Peripheral blood film · cell of interest centered in the field · Romanowsky stain:
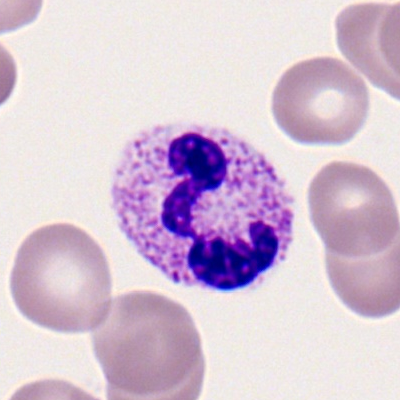Specimen: peripheral blood film.
Cell type: segmented neutrophil.